Bone marrow aspirate smear — 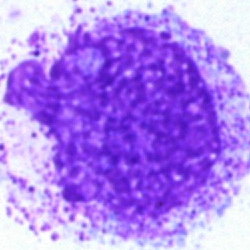 Q: What is shown here?
A: This is an artefact.